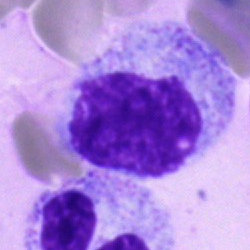 Cell type = myelocyte.